Pappenheim-stained. Bone marrow smear. Cell of interest centered in the field — 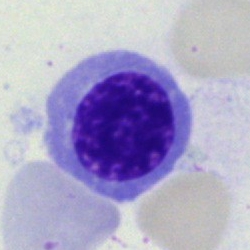The cell is nucleated red cell.